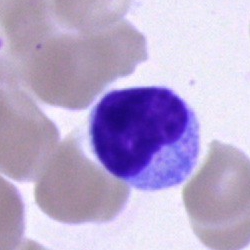Morphology consistent with a lymphocyte.